Cropped around one cell · bone marrow aspirate smear
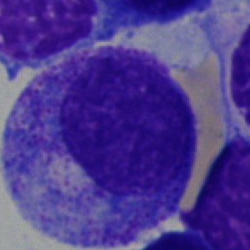

Cell type = progranulocyte.